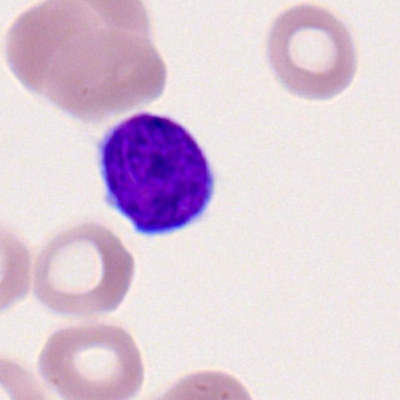

Cell type = typical lymphocyte.